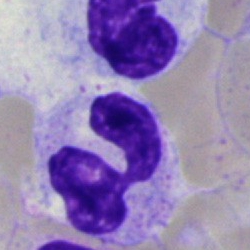 Q: Which cell type is shown here?
A: Neutrophil (segmented).